Bone marrow aspirate smear.
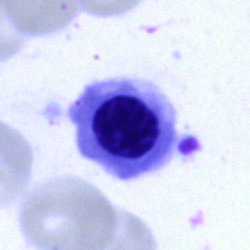

Specimen: bone marrow aspirate smear.
Cell type: normoblast.